Bone marrow aspirate smear.
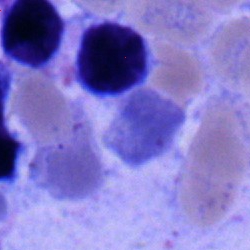 Cell: lymphocyte.